Bone marrow smear; Pappenheim-stained:
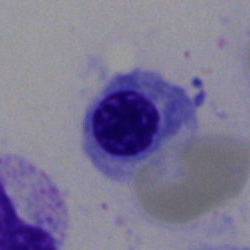 Cell — nucleated red cell.